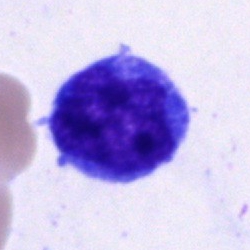
Blast cell.